Bone marrow aspirate smear.
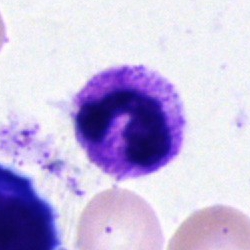 Cell type: polymorphonuclear neutrophil.